Bone marrow smear.
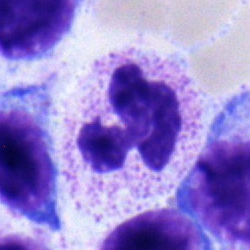 Q: Which cell type is shown here?
A: This is a neutrophil (segmented).